Bone marrow smear
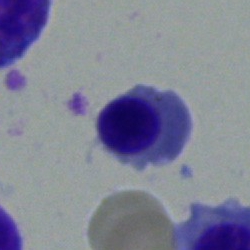 Specimen: bone marrow aspirate smear.
Cell type: nucleated red blood cell.
Lineage: erythroid.